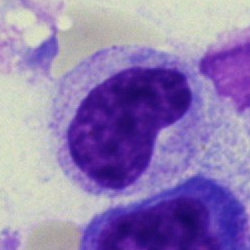
Q: What type of cell is this?
A: It is a metamyelocyte.